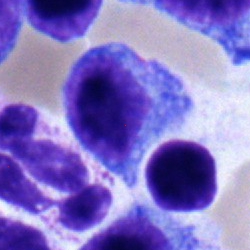 Morphology — lymphocyte.